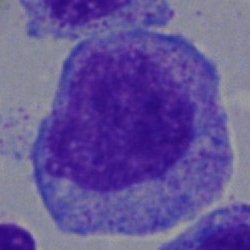 Morphology → promyelocyte.